Brightfield, 40× oil-immersion objective · bone marrow aspirate smear · single-cell crop.
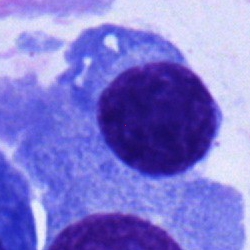
{"cell_type": "plasma cell", "lineage": "lymphoid"}